May-Grünwald-Giemsa stain. Bone marrow smear. Cell of interest centered in the field — 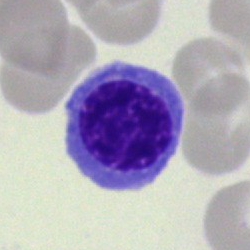

Morphological class = normoblast.